Bone marrow smear; cell of interest centered in the field; brightfield, 40× oil-immersion objective: 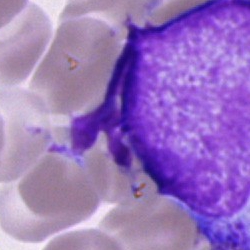
Showing a progranulocyte.